40× objective, oil immersion · bone marrow aspirate smear: 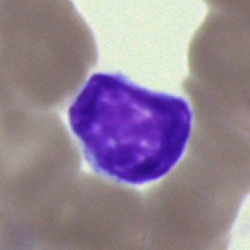
Specimen: bone marrow smear.
Cell type: lymphocyte.
Lineage: lymphoid.